250×250 px. Bone marrow aspirate smear — 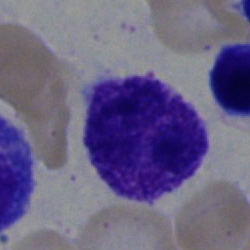

The cell shown is an artifact.